Bone marrow aspirate smear
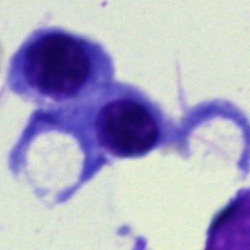Specimen: bone marrow aspirate smear.
Morphological class: normoblast.
Lineage: erythroid.